Bone marrow smear:
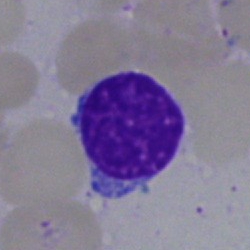
Morphological class = lymphocyte.